Field centered on one cell; MGG-stained; bone marrow aspirate smear: 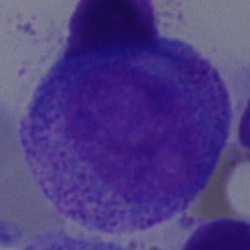 Progranulocyte.